Bone marrow aspirate smear — 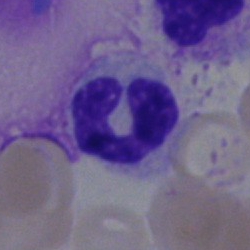 {"cell_type": "segmented neutrophil", "lineage": "myeloid"}